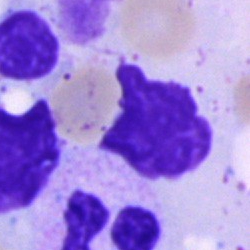An artifact.